Peripheral blood film · field centered on one cell
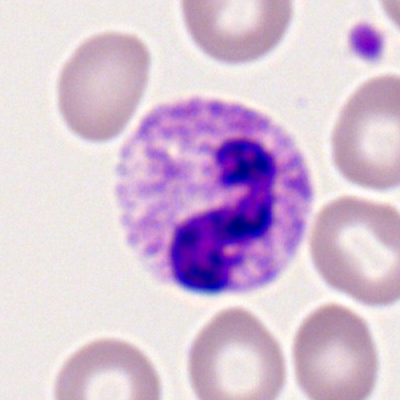

Cell type: neutrophil (segmented).